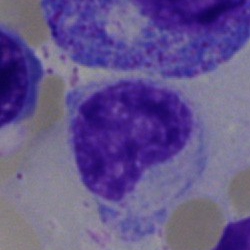
The cell is metamyelocyte.